Bone marrow aspirate smear; image size 250×250.
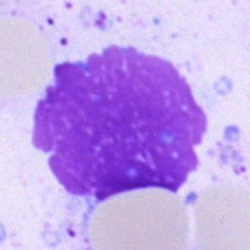
Morphology — artifact.